Bone marrow smear
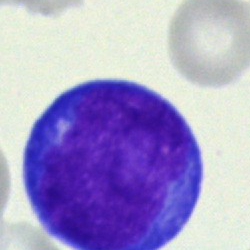 The cell type is pronormoblast.